Bone marrow aspirate smear.
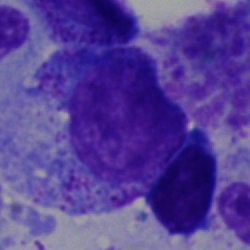
Cell type — myelocyte.